May-Grünwald-Giemsa/Pappenheim stain. Image size 250×250. Bone marrow smear: 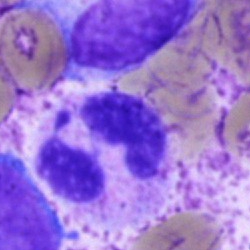

Q: What is shown here?
A: It is a segmented neutrophil.